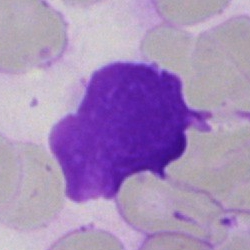{"cell_type": "artifact"}